Bone marrow smear; brightfield, 40× oil-immersion objective; Pappenheim-stained: 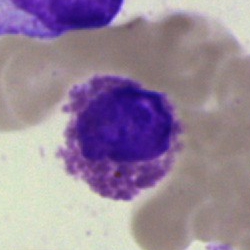
Impression — eosinophilic granulocyte.